Bone marrow aspirate smear
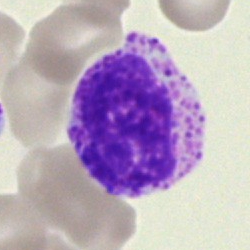 Q: What cell is this?
A: It is a basophilic granulocyte.